Bone marrow smear. MGG-stained:
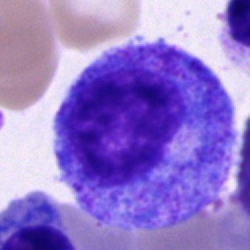 The classification is progranulocyte.